250 by 250 pixels. Bone marrow smear. May-Grünwald-Giemsa/Pappenheim stain:
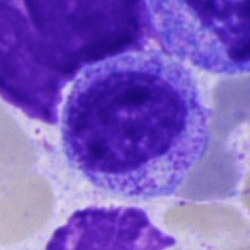 Showing a myelocyte.